Bone marrow smear:
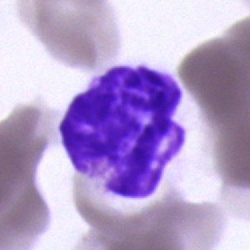
Specimen: bone marrow smear.
Classification: unidentifiable cell.